Bone marrow aspirate smear: 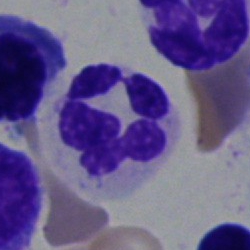{"cell_type": "neutrophil (segmented)", "lineage": "myeloid"}